Bone marrow aspirate smear: 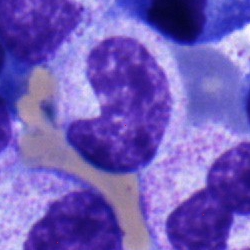
Morphology consistent with a stab cell.